Brightfield, 40× oil-immersion objective · bone marrow aspirate smear · field centered on one cell: 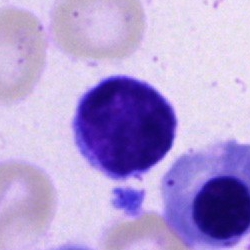 Specimen: bone marrow aspirate smear.
Cell type: lymphocyte.
Lineage: lymphoid.